Bone marrow smear.
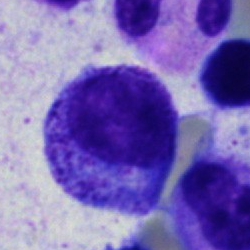

Q: What is the morphological classification of this cell?
A: This is a myelocyte.